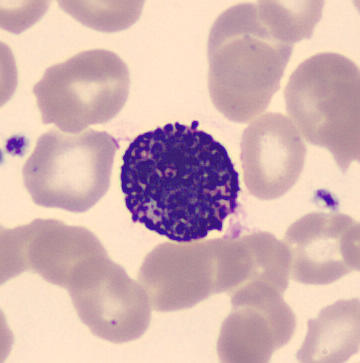

Cell at the center identified as a basophilic granulocyte.
Peripheral blood film.